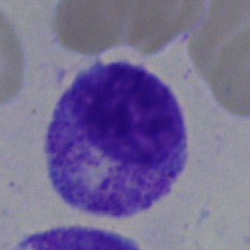 {"cell_type": "myelocyte"}